Bone marrow aspirate smear; cell of interest centered in the field; brightfield, 40× oil-immersion objective.
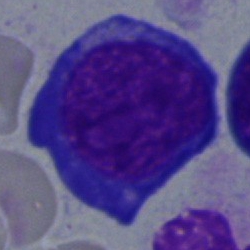

Morphology consistent with a pronormoblast.